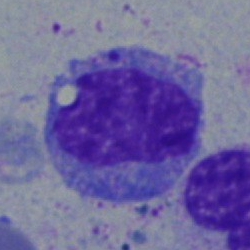
Q: What cell is this?
A: Monocyte.